Romanowsky-stained. Peripheral blood film. M8 digital microscope (Precipoint), 100× oil immersion
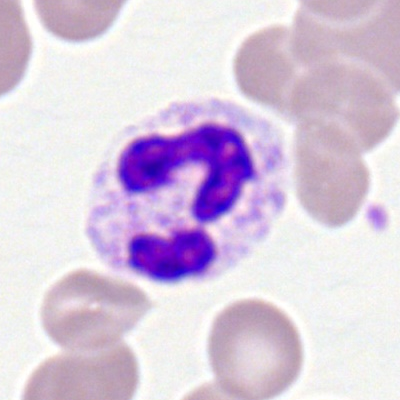
Morphological class: polymorphonuclear neutrophil.